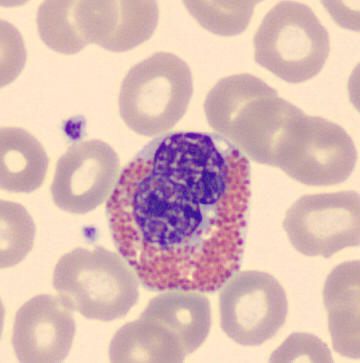 An eosinophilic granulocyte.

Single-cell crop · 360×363 px · peripheral blood smear.